Bone marrow smear
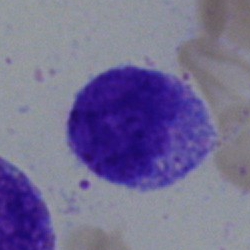
Q: What is the morphological classification of this cell?
A: This is a myelocyte.